Bone marrow smear; MGG-stained; single-cell crop
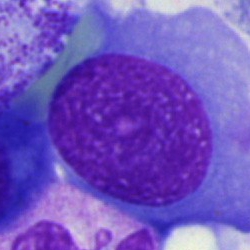 This is an erythroblast.